Bone marrow aspirate smear · 250×250.
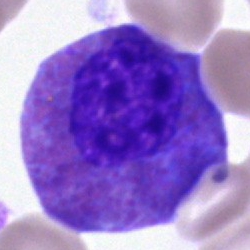Classification — eosinophil.